Cell of interest centered in the field · bone marrow aspirate smear.
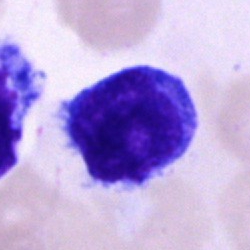

Morphology consistent with a blast.